Bone marrow aspirate smear:
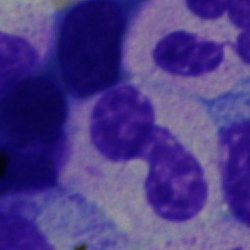Stab cell.